Bone marrow aspirate smear
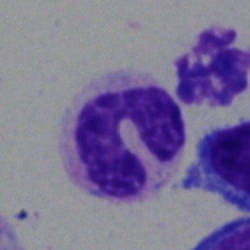A band neutrophil.